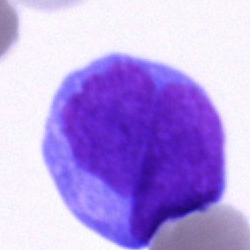 The cell shown is a blast.